Bone marrow smear · cell of interest centered in the field: 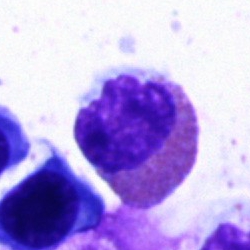 Q: What is the morphological classification of this cell?
A: An eosinophilic granulocyte.